250×250. Bone marrow smear. Brightfield microscopy, 40× oil immersion:
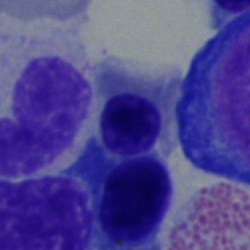Cell type = nucleated red blood cell.